Single-cell crop. Bone marrow smear: 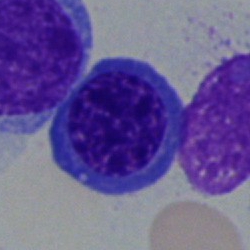Morphology → nucleated red cell.